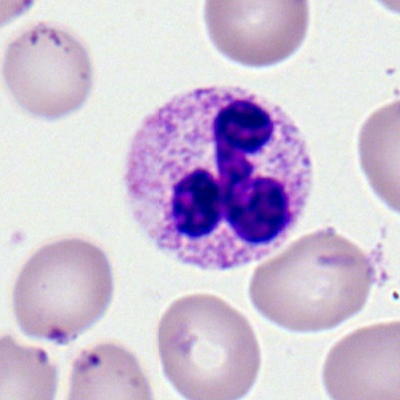 A segmented neutrophil.